Field centered on one cell; bone marrow smear:
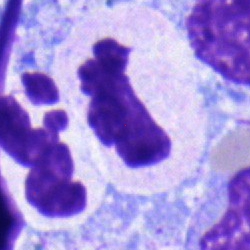This is a neutrophil (segmented).